Bone marrow aspirate smear; May-Grünwald-Giemsa/Pappenheim stain; 40× oil immersion:
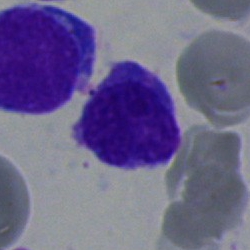

Specimen: bone marrow smear.
Cell type: lymphocyte.